Bone marrow smear · MGG-stained.
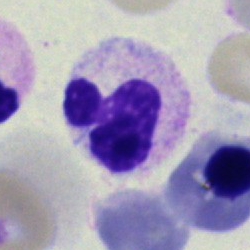
Classification: band-form neutrophil.